250×250. Pappenheim-stained. Bone marrow smear: 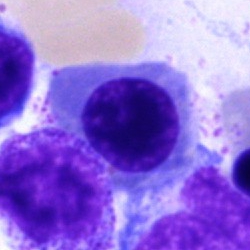
This is a nucleated red cell.